Brightfield microscopy, 40× oil immersion. Bone marrow smear — 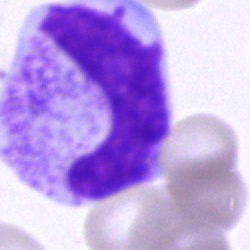
Morphological class: band-form neutrophil.